Bone marrow aspirate smear; cell of interest centered in the field: 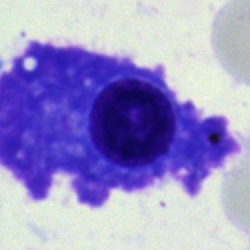

Morphology consistent with a plasma cell.